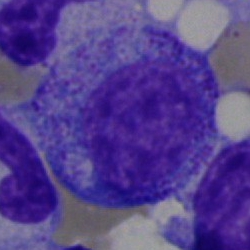Cell: promyelocyte.